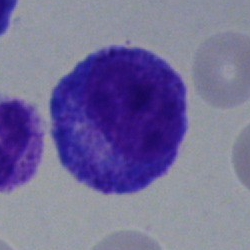 This is a promyelocyte.